Brightfield microscopy, 40× oil immersion · bone marrow aspirate smear:
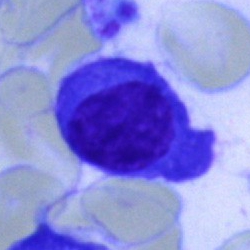 This is a plasmacyte.